Bone marrow smear.
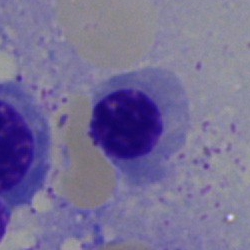

{"cell_type": "normoblast", "lineage": "erythroid"}